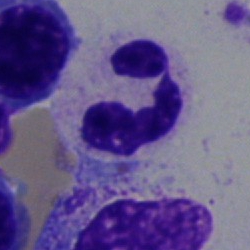 Cell type = polymorphonuclear neutrophil.